Bone marrow aspirate smear
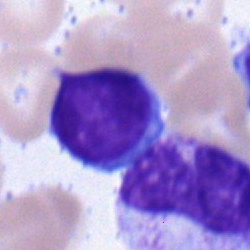Lymphocyte.